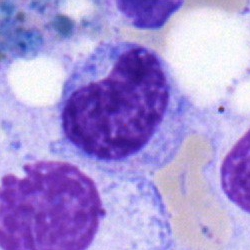

Morphology consistent with a metamyelocyte.